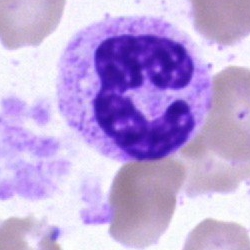

Cell at the center identified as a polymorphonuclear neutrophil.